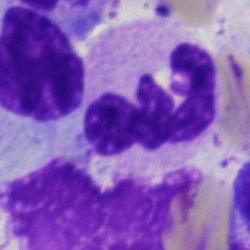A neutrophil (segmented).